Bone marrow smear: 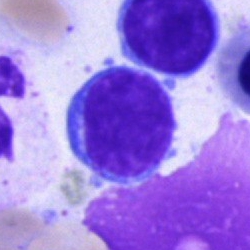 Q: What type of cell is this?
A: This is a lymphocyte.